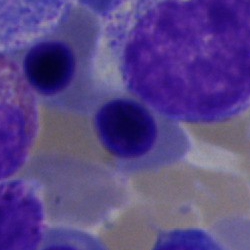
Bone marrow smear showing a normoblast.